Single-cell crop; bone marrow aspirate smear; brightfield microscopy, 40× oil immersion: 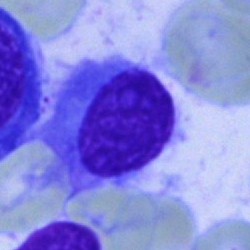Specimen: bone marrow smear.
Cell: plasmacyte.
Lineage: lymphoid.